Bone marrow smear — 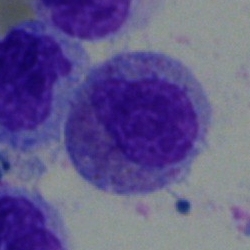An eosinophilic granulocyte.